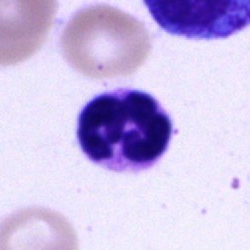Morphological class = polymorphonuclear neutrophil.